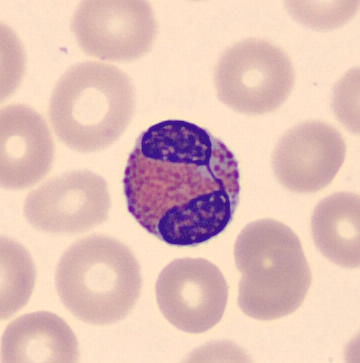 {"cell_type": "eosinophil"}
Peripheral blood film.